Bone marrow smear — 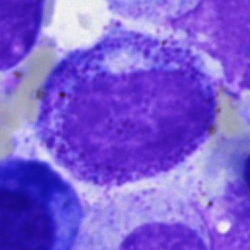
Cell at the center identified as a promyelocyte.